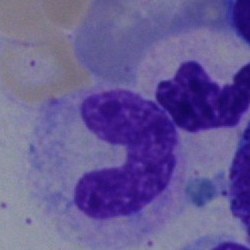
Classification: band-form neutrophil.